Bone marrow smear.
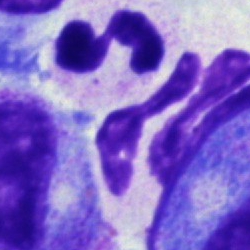Q: What is the morphological classification of this cell?
A: This is a segmented neutrophil.